Bone marrow smear — 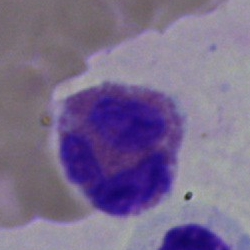 Q: What type of cell is this?
A: It is an eosinophilic granulocyte.